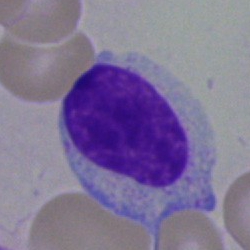This is a lymphocyte.